Bone marrow smear
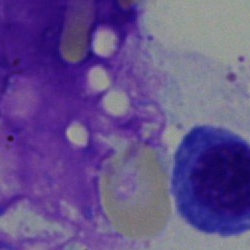Impression — artifact.